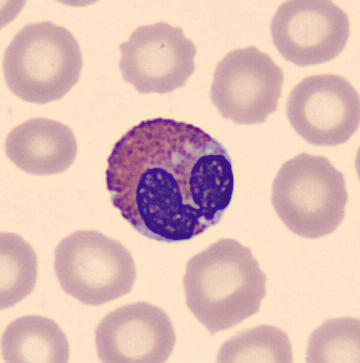
Peripheral blood film.
Morphological class = eosinophil.